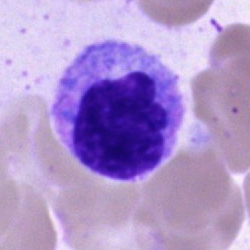
Cell type — monocyte.